Bone marrow aspirate smear.
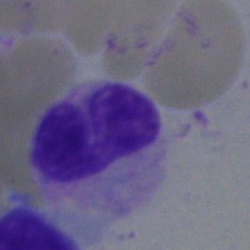Cell at the center identified as a metamyelocyte.